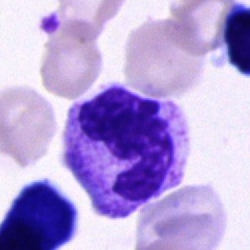 Cell type: neutrophil (segmented).